Bone marrow aspirate smear: 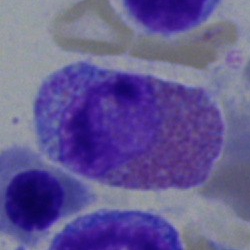
Q: Which cell type is shown here?
A: This is an eosinophil.